Field centered on one cell. Bone marrow smear.
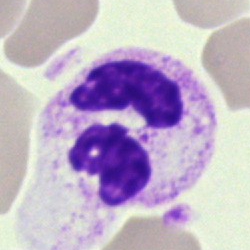

Q: What is the morphological classification of this cell?
A: It is a polymorphonuclear neutrophil.